Peripheral blood smear — 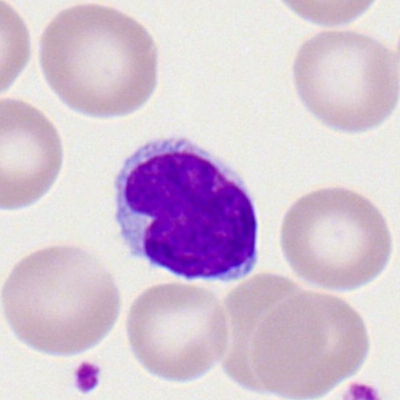The cell shown is a typical lymphocyte.